Bone marrow aspirate smear; 250×250; May-Grünwald-Giemsa/Pappenheim stain.
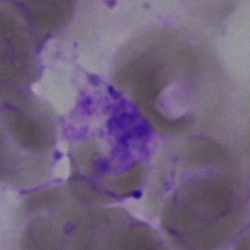
This is an artefact.